Bone marrow smear — 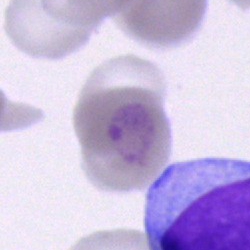

Q: Identify the cell.
A: It is an unidentifiable cell.